360×363 px. Peripheral blood smear. CellaVision DM96 digital cell image.
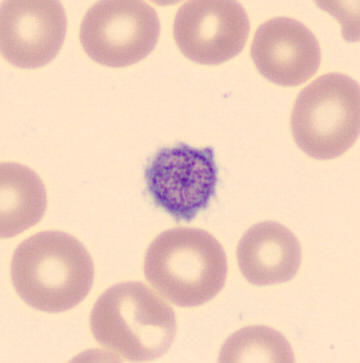
Morphology consistent with a platelet (thrombocyte).